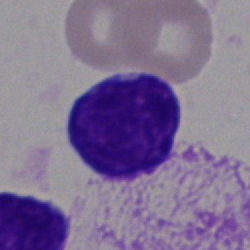 This is a blast cell.